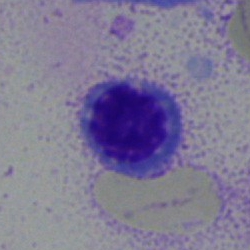

Cell type — normoblast.